Peripheral blood film:
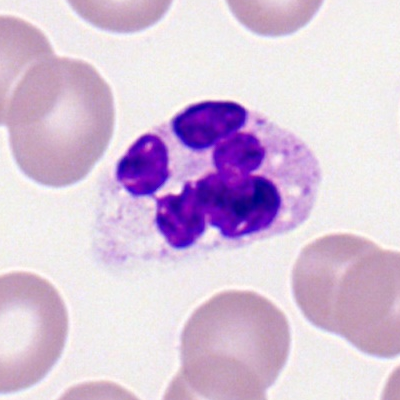Specimen: peripheral blood smear.
Morphological class: segmented neutrophil.
Lineage: myeloid.